Bone marrow aspirate smear; MGG-stained.
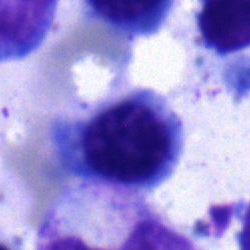
A nucleated red blood cell.